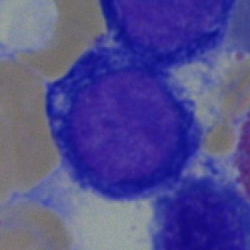 A pronormoblast.